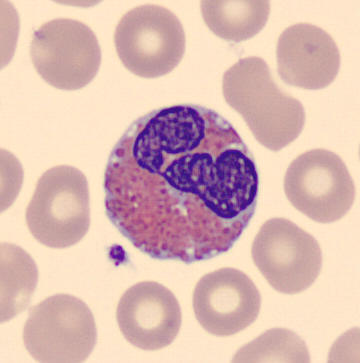Specimen: peripheral blood film.
Cell type: eosinophilic granulocyte.
Lineage: myeloid.